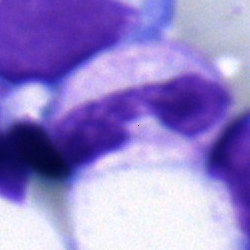
Morphology consistent with a neutrophil (band).